Bone marrow smear:
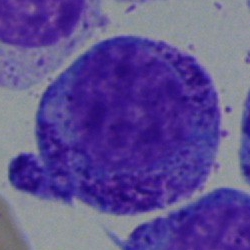

Q: What type of cell is this?
A: Progranulocyte.